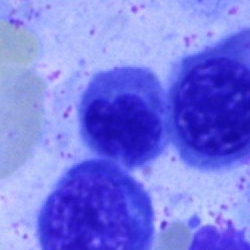Morphology — nucleated red blood cell.